Bone marrow smear: 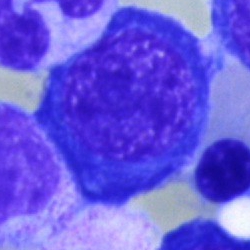

Q: What cell is this?
A: An erythroblast.